Image size 250×250 · bone marrow smear.
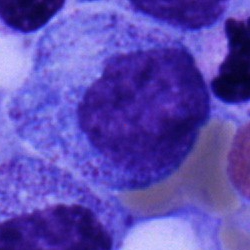The cell shown is a promyelocyte.